Peripheral blood smear · 400×400.
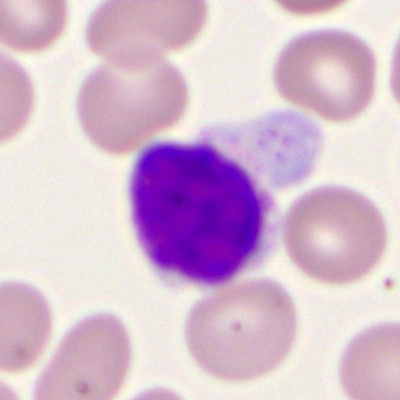Cell: typical lymphocyte.